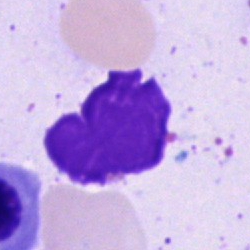

Artefact.